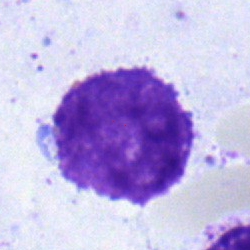
The classification is lymphocyte.